Bone marrow smear: 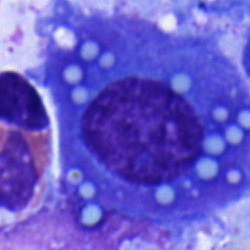Classification — plasmacyte.